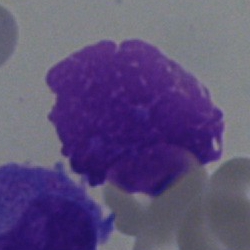This is an artefact.